Peripheral blood film:
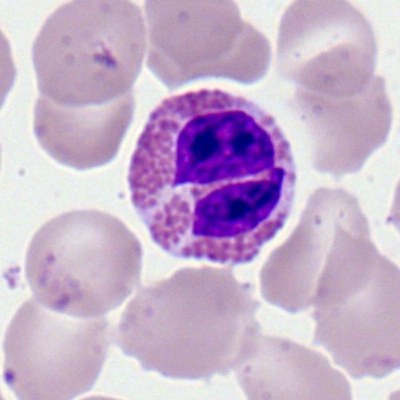Morphology consistent with an eosinophil.